Bone marrow smear · field centered on one cell — 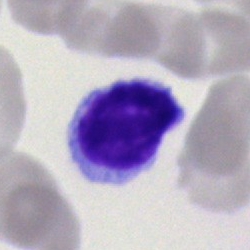

The classification is lymphocyte.